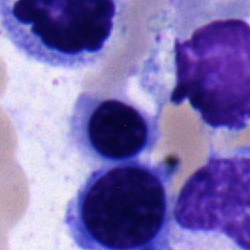
Cell = normoblast.